Brightfield microscopy, 40× oil immersion · bone marrow smear · 250 by 250 pixels.
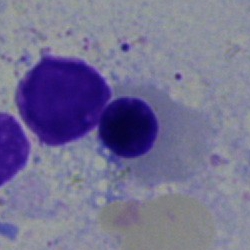 The classification is nucleated red blood cell.